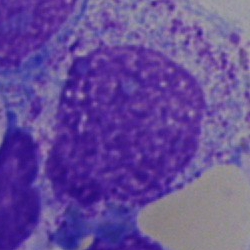

Classification = myelocyte.